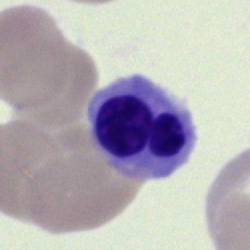

Impression → blast.